Bone marrow aspirate smear · 40× oil immersion
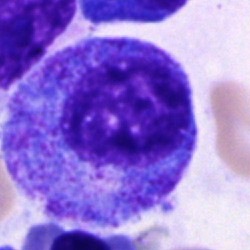

Morphology consistent with a promyelocyte.